Bone marrow aspirate smear.
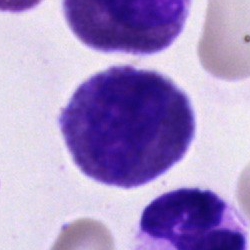

Eosinophilic granulocyte.